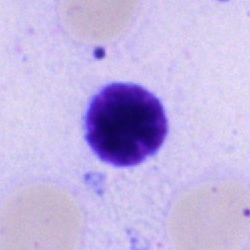This is a lymphocyte.